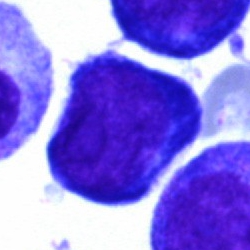 Specimen: bone marrow smear.
Classification: nucleated red blood cell.